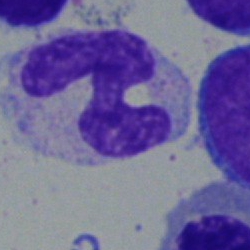 Q: What is the morphological classification of this cell?
A: It is a monocyte.